100× oil immersion, 14.14 px/µm; peripheral blood film: 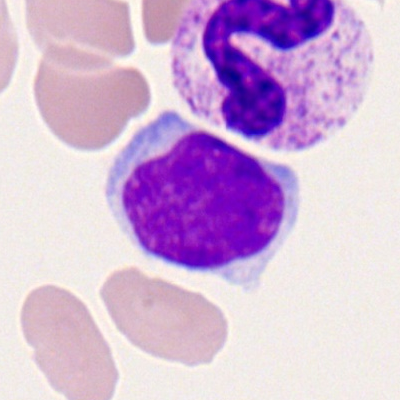

Cell type: lymphocyte.